Bone marrow aspirate smear
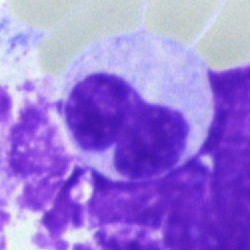
Specimen: bone marrow aspirate smear.
Cell type: stab cell.